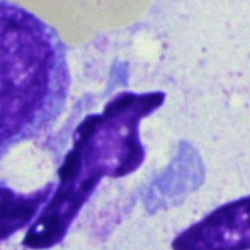An artefact on a bone marrow smear.